Field centered on one cell. Bone marrow smear. Brightfield microscopy, 40× oil immersion.
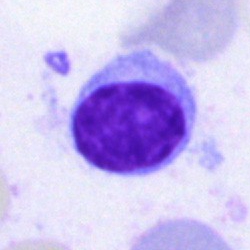

Morphology — lymphocyte.